Pappenheim-stained · bone marrow smear · cropped around one cell:
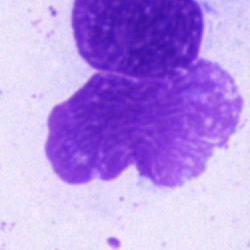
Specimen: bone marrow smear.
Cell type: artefact.